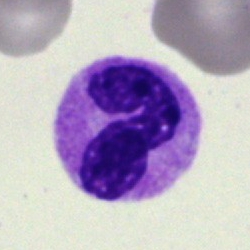Cell type = segmented neutrophil.